May-Grünwald-Giemsa/Pappenheim stain; bone marrow smear; 40× oil immersion — 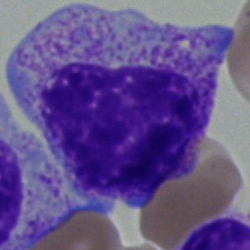

Cell type = myelocyte.